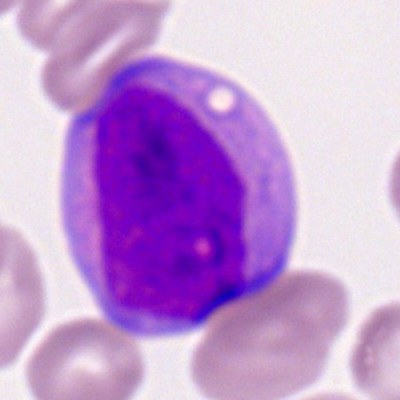 A myeloblast on a peripheral blood smear.